Cell of interest centered in the field · MGG-stained · bone marrow aspirate smear — 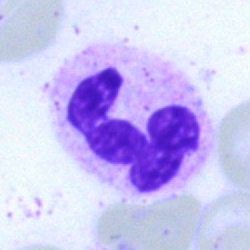
The cell shown is a polymorphonuclear neutrophil.